Bone marrow aspirate smear: 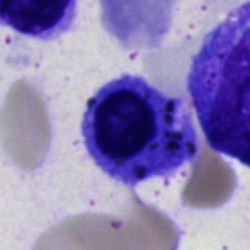Impression → nucleated red blood cell.